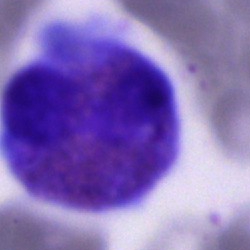 Showing an eosinophil.